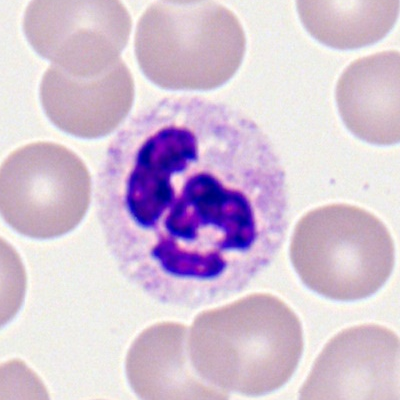The cell is neutrophil (segmented).